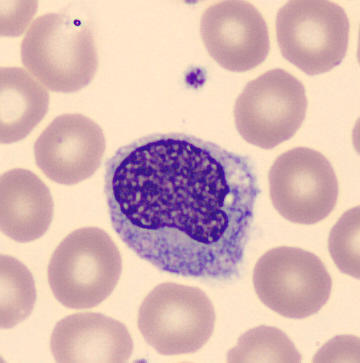
A monocyte.